May-Grünwald-Giemsa stain · bone marrow smear
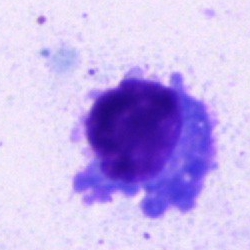A plasmacyte.